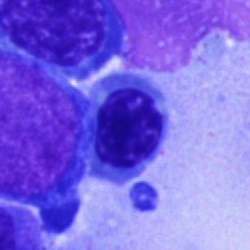{"cell_type": "nucleated red cell", "lineage": "erythroid"}